Bone marrow smear. 40× objective, oil immersion:
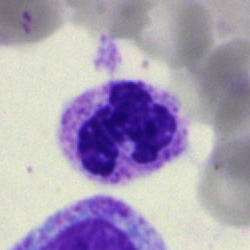

The cell type is segmented neutrophil.